Field centered on one cell. Bone marrow smear. Pappenheim-stained: 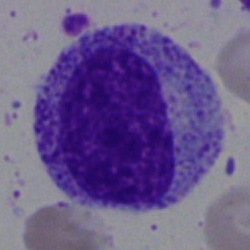 Myelocyte.